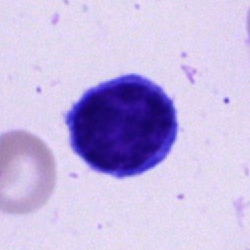

A lymphocyte.